Bone marrow smear — 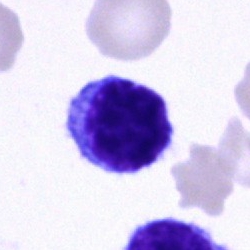
Lymphocyte.